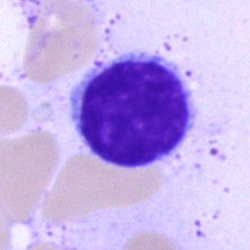

Cell type = lymphocyte.